Pappenheim-stained · bone marrow smear · brightfield, 40× oil-immersion objective — 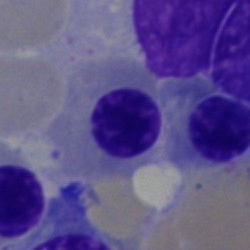 Q: What cell is this?
A: This is a normoblast.